Bone marrow smear:
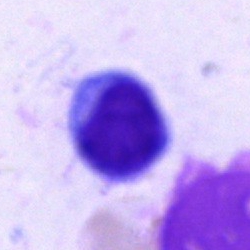
Q: What is the morphological classification of this cell?
A: A lymphocyte.